Bone marrow aspirate smear
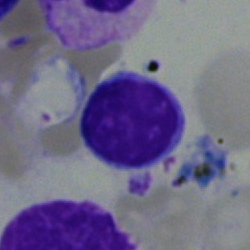

Q: Which cell type is shown here?
A: It is a lymphocyte.